Field centered on one cell. Bone marrow smear: 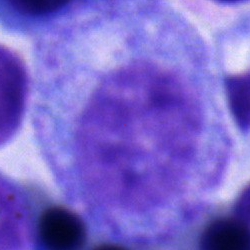

Showing a progranulocyte.